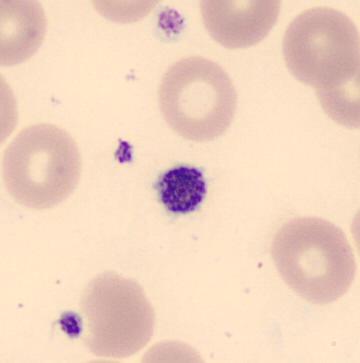
Peripheral blood film.
Q: What is this?
A: Thrombocyte.